Bone marrow smear
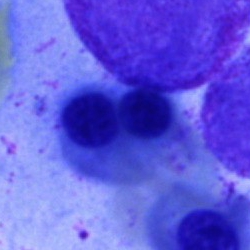
Q: What type of cell is this?
A: This is an erythroblast.